May-Grünwald-Giemsa stain · bone marrow smear — 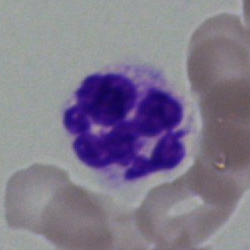Q: What is the morphological classification of this cell?
A: A polymorphonuclear neutrophil.